Peripheral blood film — 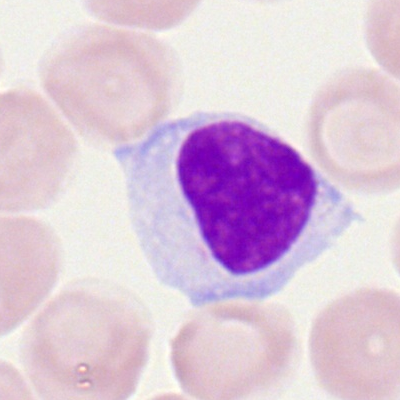

Morphology → lymphocyte.